Bone marrow smear: 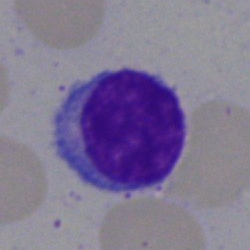
Specimen: bone marrow smear.
Classification: lymphocyte.
Lineage: lymphoid.